Bone marrow aspirate smear: 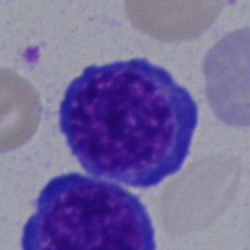Morphology consistent with an erythroblast.